Cropped around one cell; peripheral blood film:
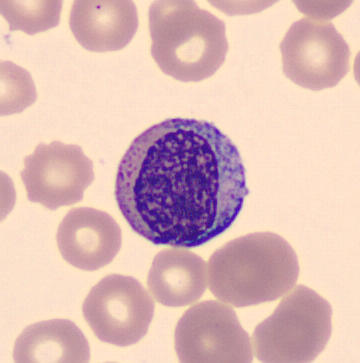 Cell at the center identified as a myelocyte.